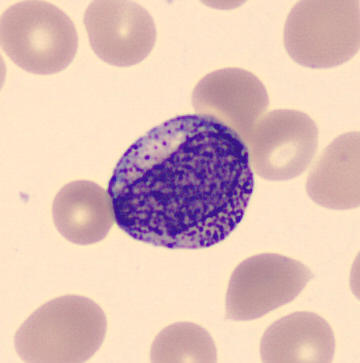
The classification is myelocyte. Image: Peripheral blood smear.